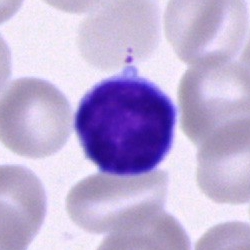The cell shown is a lymphocyte.